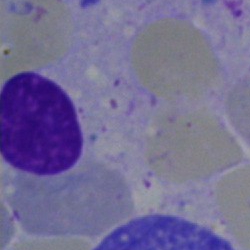 Specimen: bone marrow smear.
Morphological class: artefact.